Peripheral blood smear. Romanowsky stain
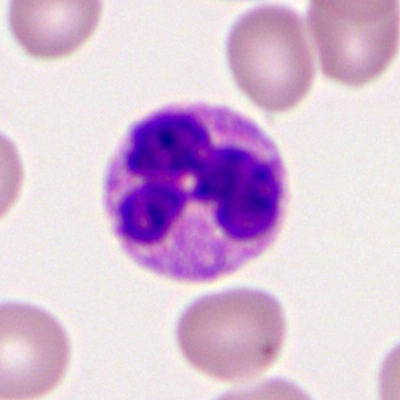Cell at the center identified as a segmented neutrophil.